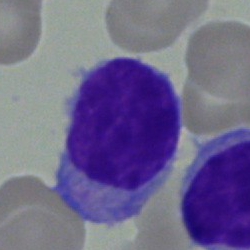

The cell shown is a lymphocyte.